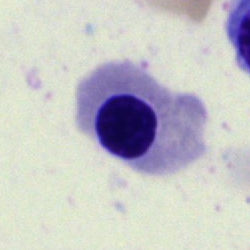
{"cell_type": "erythroblast"}